Bone marrow smear
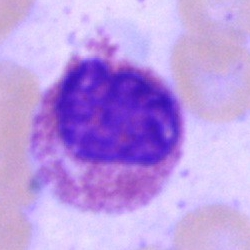 Q: Which cell type is shown here?
A: It is an eosinophilic granulocyte.